Bone marrow aspirate smear: 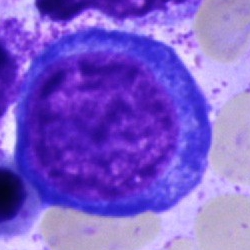

This is a proerythroblast.